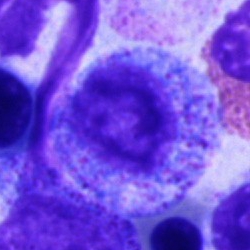

The cell is proerythroblast.